MGG-stained. Bone marrow smear — 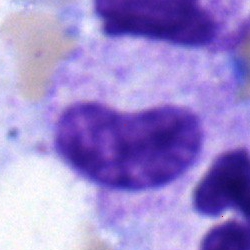

A metamyelocyte.